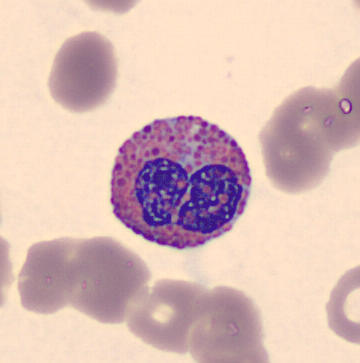 {"cell_type": "eosinophilic granulocyte"}